Bone marrow aspirate smear. Cell of interest centered in the field
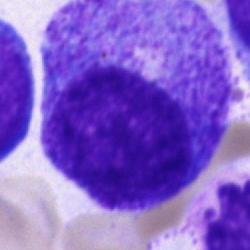 Morphology — promyelocyte.